Bone marrow smear; 40× oil immersion; 250×250 px — 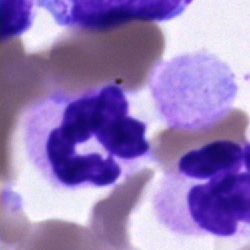Morphology consistent with a neutrophil (segmented).